Brightfield microscopy, 40× oil immersion · bone marrow aspirate smear
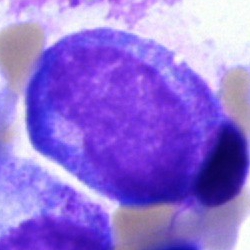

{"cell_type": "promyelocyte", "lineage": "myeloid"}